Bone marrow smear
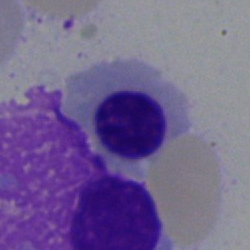

Classification: erythroblast.